Bone marrow aspirate smear
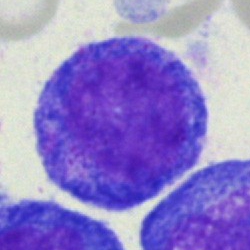

A progranulocyte.